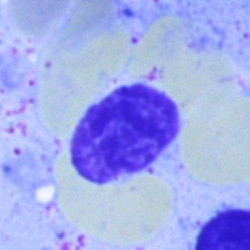
Specimen: bone marrow smear.
Cell: artifact.